Bone marrow smear
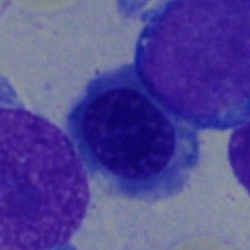Morphology consistent with an erythroblast.